Peripheral blood smear:
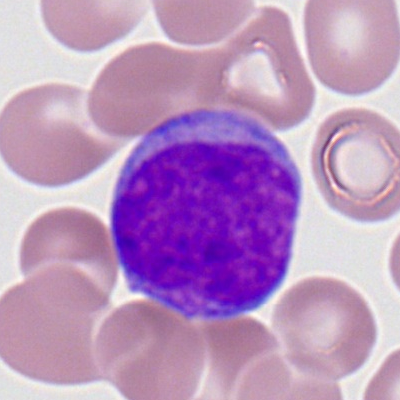
Specimen: peripheral blood film.
Cell: myeloid blast.